Bone marrow smear:
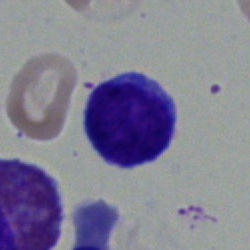 The cell is lymphocyte.